Pappenheim-stained · bone marrow aspirate smear:
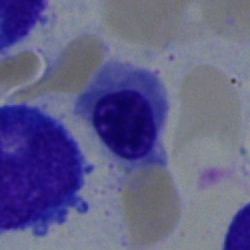 Q: What is shown here?
A: A normoblast.